Bone marrow smear.
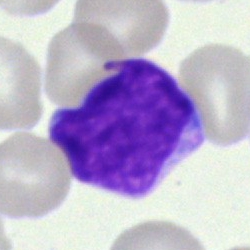The cell shown is a blast.